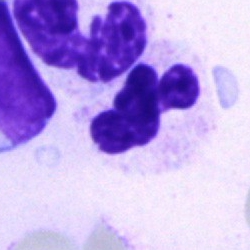Classification: neutrophil (segmented).